Bone marrow aspirate smear: 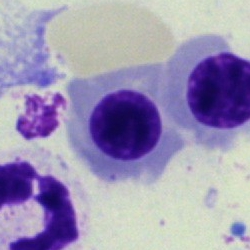
Classification: nucleated red blood cell.